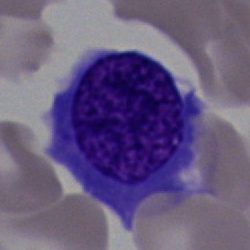Classification — erythroblast.